Bone marrow smear; cropped around one cell; 40× oil immersion.
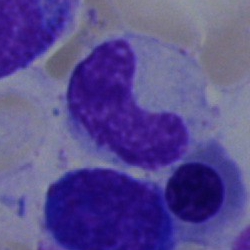
The classification is band-form neutrophil.